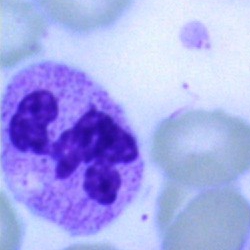 Morphology consistent with a polymorphonuclear neutrophil.